Bone marrow smear — 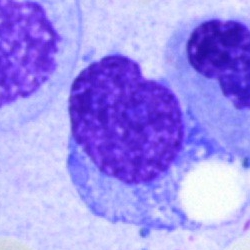
Cell type: lymphocyte.